Bone marrow smear. Brightfield, 40× oil-immersion objective — 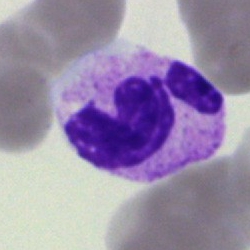Morphology — polymorphonuclear neutrophil.